40× objective, oil immersion. Bone marrow smear. Single-cell crop — 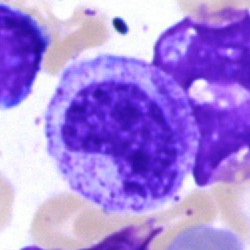Cell at the center identified as a metamyelocyte.